250×250. Bone marrow aspirate smear:
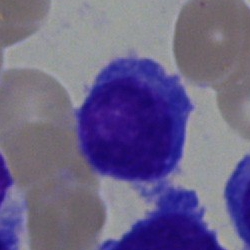 Lymphocyte.